Bone marrow aspirate smear.
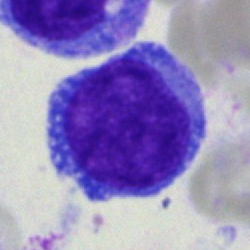 Showing a blast cell.